Bone marrow smear
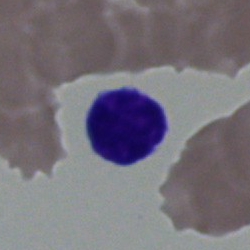

Showing a lymphocyte.